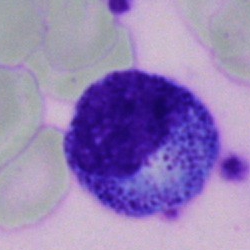Q: What is the morphological classification of this cell?
A: It is a progranulocyte.